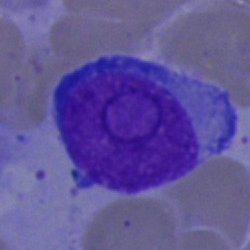Q: What type of cell is this?
A: Blast.